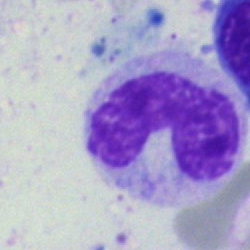

This is a band neutrophil.